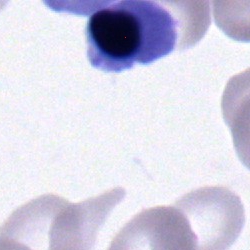
Q: Identify the cell.
A: A nucleated red blood cell.